Cropped around one cell · bone marrow smear
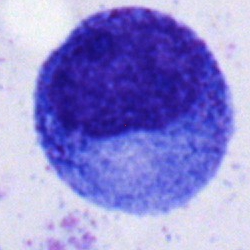
Cell at the center identified as a promyelocyte.